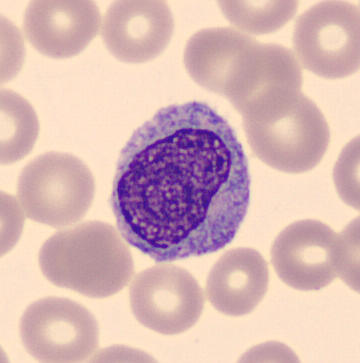 Morphology consistent with a monocyte.

Preparation: Peripheral blood smear; image size 360×363.